Bone marrow aspirate smear: 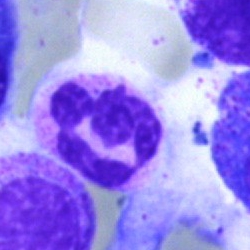Cell type — segmented neutrophil.